Bone marrow smear
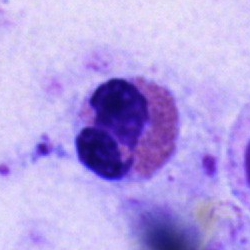Cell type = eosinophilic granulocyte.